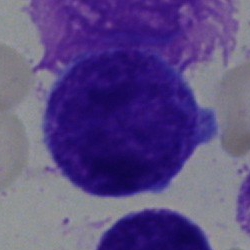

Bone marrow aspirate smear, cell at the center — promyelocyte.